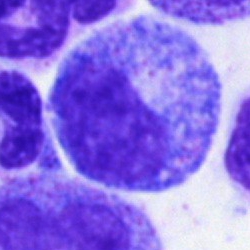{"cell_type": "promyelocyte", "lineage": "myeloid"}